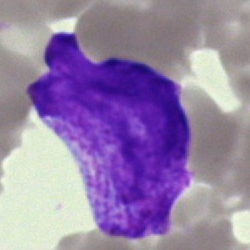

Bone marrow smear showing a blast.